Brightfield, 40× oil-immersion objective. Bone marrow aspirate smear. 250 by 250 pixels:
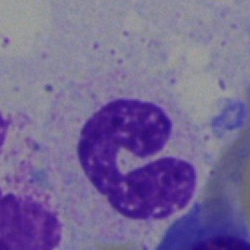

Cell: neutrophil (segmented).